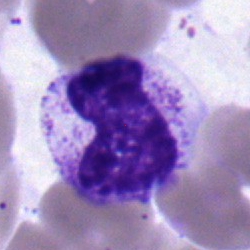 Single-cell crop from a bone marrow smear: band neutrophil.